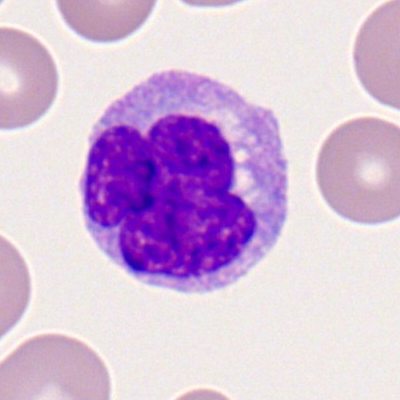 Morphology — monocyte.